250×250 · bone marrow smear:
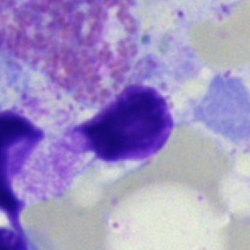Showing an artifact.